Bone marrow smear
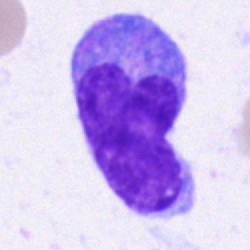

Monocyte.